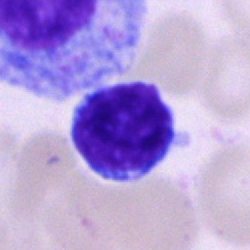

Impression → lymphocyte.